Bone marrow aspirate smear — 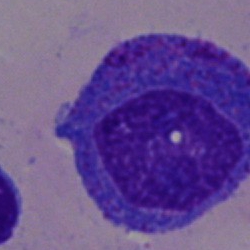
Q: What is shown here?
A: This is a promyelocyte.